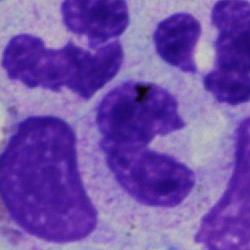
Cell at the center identified as a band neutrophil.